Bone marrow aspirate smear
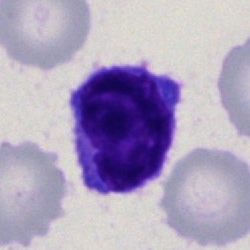Q: Identify the cell.
A: It is a lymphocyte.